Peripheral blood smear: 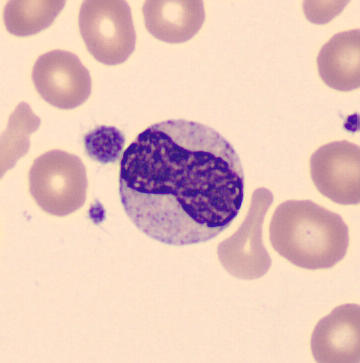 Cell type = metamyelocyte.